Peripheral blood smear.
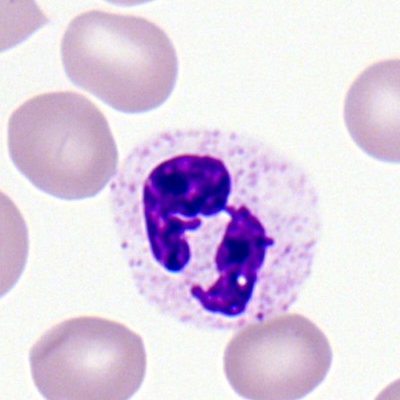 Morphological class = neutrophil (segmented).